Bone marrow smear · 40× oil immersion — 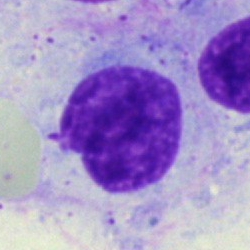
The cell is artifact.